Bone marrow smear; 250×250 px.
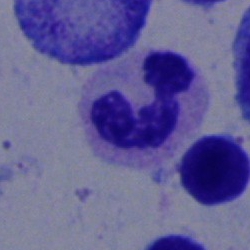A segmented neutrophil.